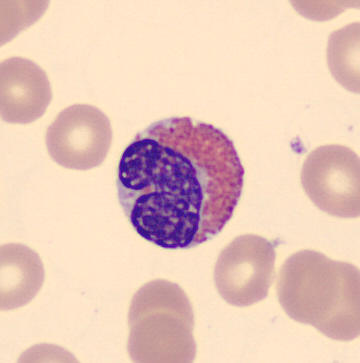Impression → eosinophil.
Acquisition: Peripheral blood smear; cell of interest centered in the field.